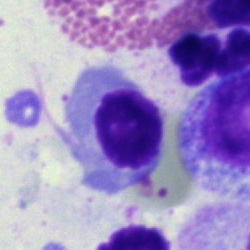
The morphological class is normoblast.